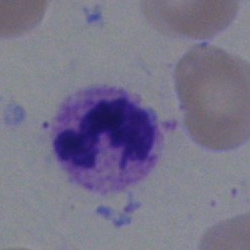

Morphology consistent with a polymorphonuclear neutrophil.